Bone marrow smear
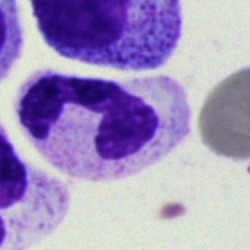Q: Which cell type is shown here?
A: This is a neutrophil (segmented).